Bone marrow smear: 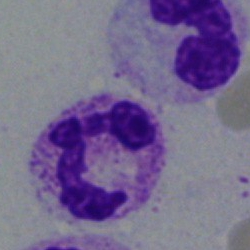
Q: What type of cell is this?
A: A polymorphonuclear neutrophil.